Bone marrow smear · May-Grünwald-Giemsa/Pappenheim stain:
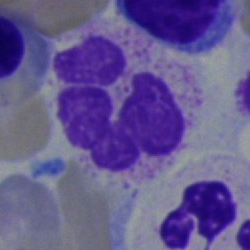
Cell at the center identified as a segmented neutrophil.